Bone marrow smear.
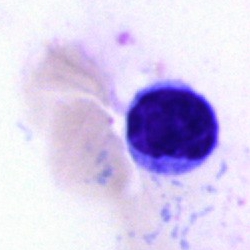

Morphology consistent with a lymphocyte.